250 by 250 pixels · brightfield microscopy, 40× oil immersion · bone marrow smear
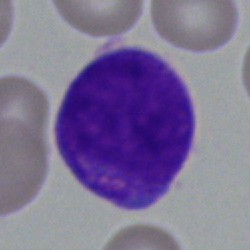
Cell type — blast cell.